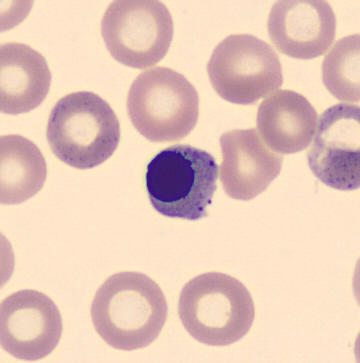The classification is erythroblast.
Image: Peripheral blood smear; field centered on one cell.